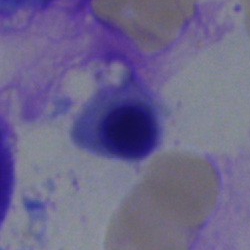

Classification — nucleated red cell.